Bone marrow smear — 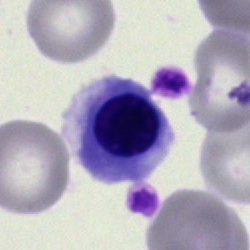
Classification — erythroblast.